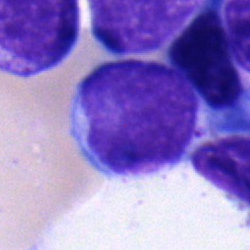
Cell: lymphocyte.